Bone marrow aspirate smear:
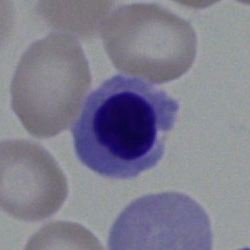

Morphology consistent with an erythroblast.